May-Grünwald-Giemsa stain. Bone marrow aspirate smear. Field centered on one cell:
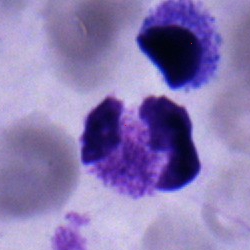The cell shown is a polymorphonuclear neutrophil.